Bone marrow aspirate smear.
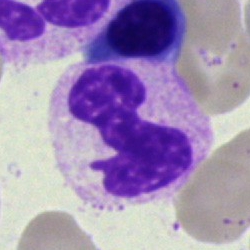Cell: neutrophil (segmented).